Bone marrow aspirate smear.
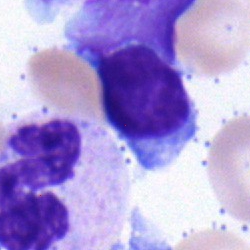
Specimen: bone marrow aspirate smear.
Cell type: lymphocyte.
Lineage: lymphoid.